Peripheral blood smear · brightfield, 100× oil-immersion objective · field centered on one cell.
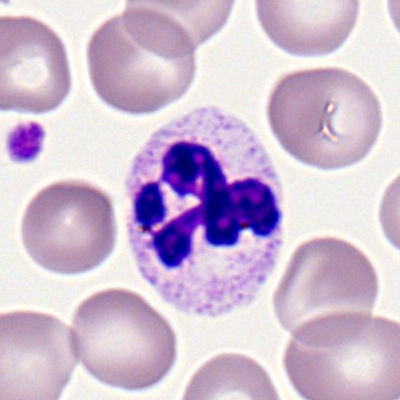
Cell at the center identified as a segmented neutrophil.